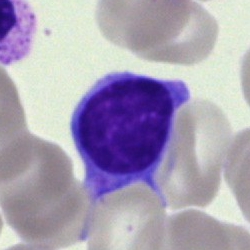
Cell — lymphocyte.